Bone marrow aspirate smear · May-Grünwald-Giemsa/Pappenheim stain
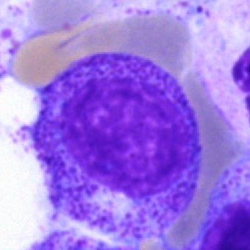
This is a myelocyte.